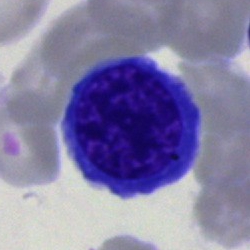 An erythroblast.